Bone marrow aspirate smear · cell of interest centered in the field
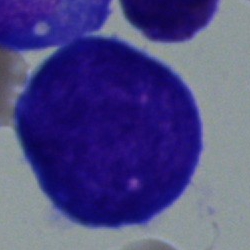The cell shown is a blast.